Bone marrow aspirate smear; May-Grünwald-Giemsa stain; brightfield, 40× oil-immersion objective
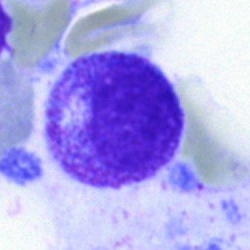Morphological class: myelocyte.